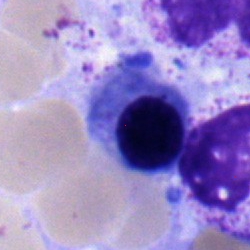Cell at the center identified as a normoblast.